Cropped around one cell; bone marrow smear; May-Grünwald-Giemsa/Pappenheim stain.
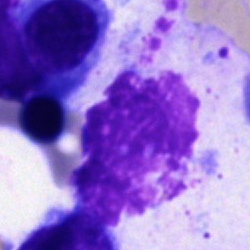The cell shown is an artifact.